Single-cell crop · bone marrow smear.
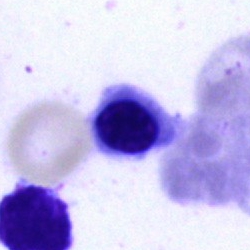
Cell at the center identified as an erythroblast.